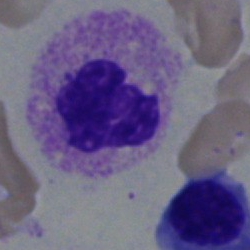

Showing a segmented neutrophil.